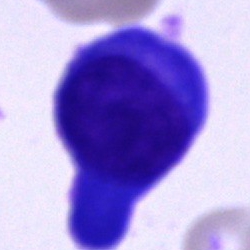A plasmacyte.